Cropped around one cell; bone marrow aspirate smear; Pappenheim-stained
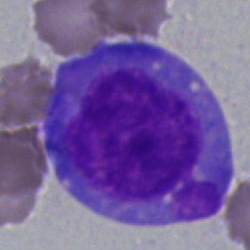 Morphology consistent with a blast.